Bone marrow aspirate smear. 250×250 px. Brightfield microscopy, 40× oil immersion: 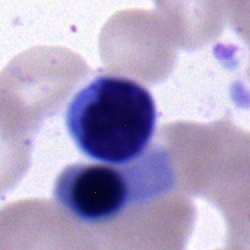
Morphology → lymphocyte.